Brightfield, 40× oil-immersion objective; bone marrow smear; 250×250 px — 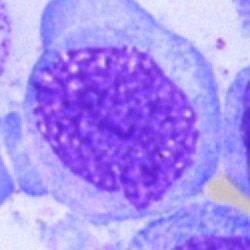 Morphological class = blast.